MGG-stained · bone marrow smear: 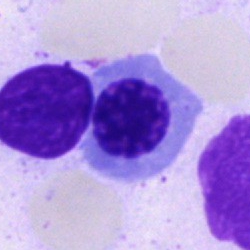A nucleated red blood cell.